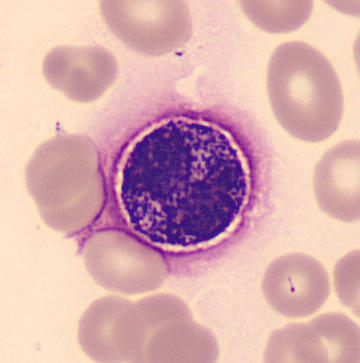

Acquisition: Peripheral blood film. Field centered on one cell.

Impression → basophilic granulocyte.